Bone marrow smear — 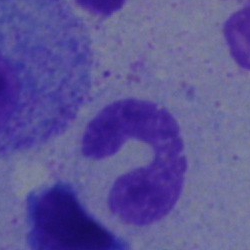The cell is band-form neutrophil.